Bone marrow smear. May-Grünwald-Giemsa stain. 40× oil immersion — 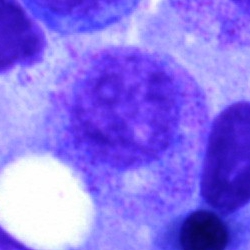 Morphology consistent with a myelocyte.